Single-cell crop · bone marrow smear — 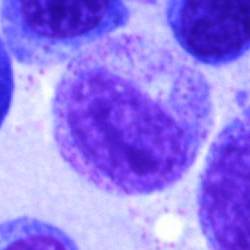Showing a myelocyte.